250×250 px. Bone marrow smear — 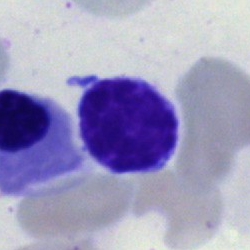

Showing a lymphocyte.